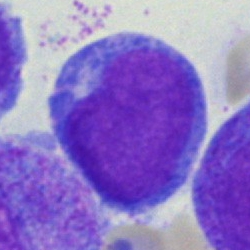
Cell = blast.